Bone marrow aspirate smear.
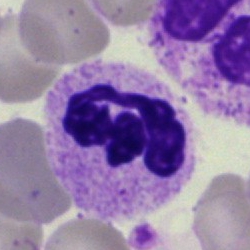

{"cell_type": "neutrophil (segmented)"}